Bone marrow aspirate smear; brightfield microscopy, 40× oil immersion: 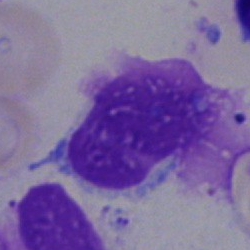
The cell shown is an artifact.